Bone marrow aspirate smear · MGG-stained
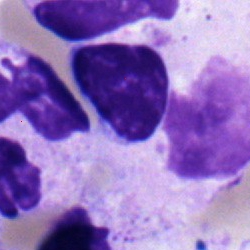 Cell type = lymphocyte.